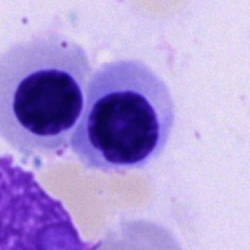 Morphological class: nucleated red cell.